Bone marrow aspirate smear:
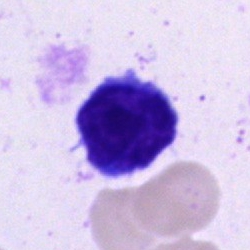

Classification — lymphocyte.